Bone marrow aspirate smear: 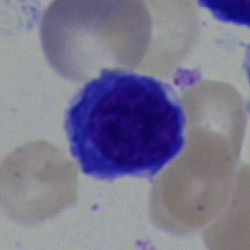

Classification = erythroblast.